Bone marrow aspirate smear · 250 by 250 pixels
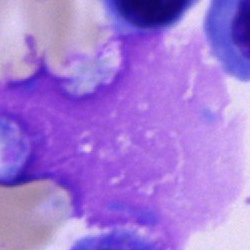
The classification is artifact.